Bone marrow aspirate smear. MGG-stained: 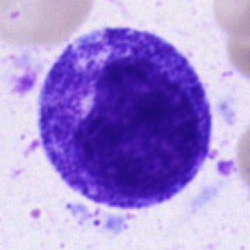Q: Identify the cell.
A: A promyelocyte.